Bone marrow smear — 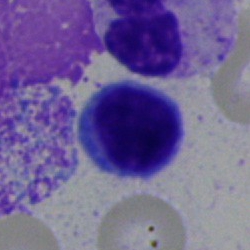Q: What cell is this?
A: A lymphocyte.